Pappenheim-stained. Bone marrow aspirate smear. 40× objective, oil immersion
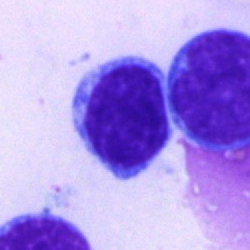 The cell type is lymphocyte.